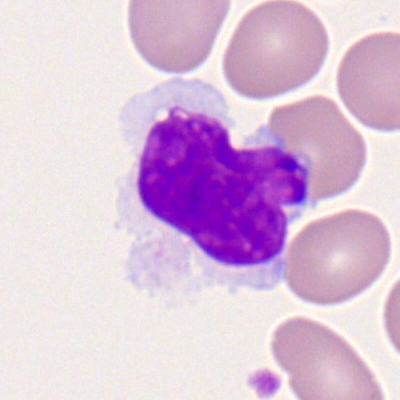
Morphology — lymphocyte.